Bone marrow aspirate smear: 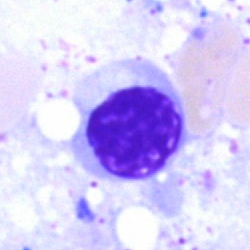

Cell: nucleated red cell.